Bone marrow smear · May-Grünwald-Giemsa/Pappenheim stain.
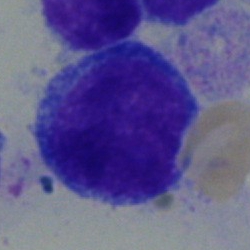A blast cell.